Bone marrow smear · field centered on one cell — 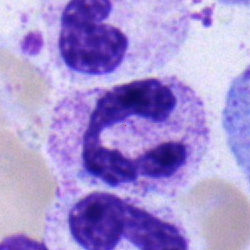

Cell — segmented neutrophil.